Cell of interest centered in the field · bone marrow smear: 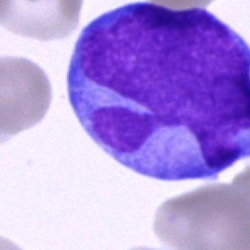

The cell shown is a blast.